Bone marrow aspirate smear. 40× objective, oil immersion: 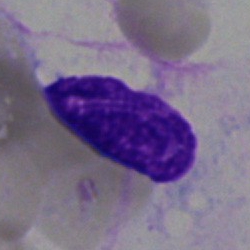 Specimen: bone marrow aspirate smear.
Morphological class: artifact.